40× objective, oil immersion. Image size 250×250. Bone marrow smear: 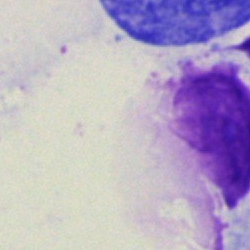

Showing an artefact.